Bone marrow smear; brightfield, 40× oil-immersion objective.
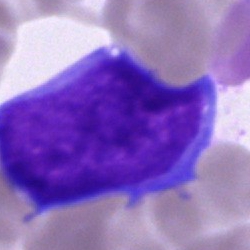
Impression → blast cell.